Peripheral blood smear
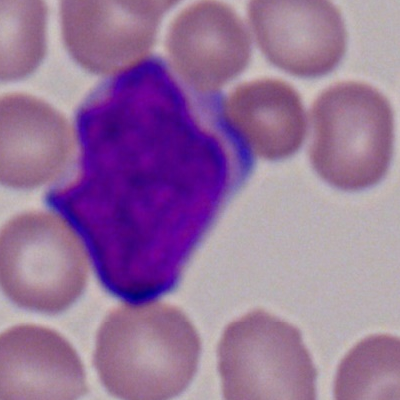
Morphological class: myeloblast.